Bone marrow smear — 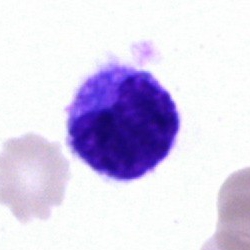
This is a lymphocyte.